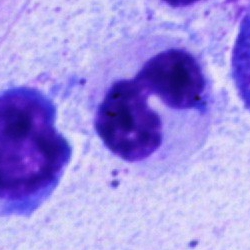 Classification = lymphocyte.